Bone marrow smear — 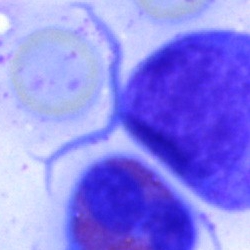
Impression → unidentifiable cell.